Bone marrow smear. May-Grünwald-Giemsa stain: 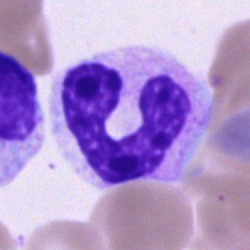
Impression → band-form neutrophil.